Bone marrow smear: 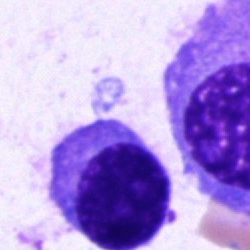
Classification = plasma cell.